Single-cell crop · brightfield microscopy, 40× oil immersion · bone marrow aspirate smear — 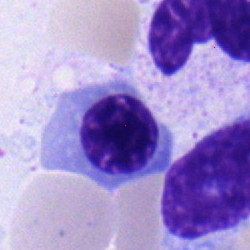The cell type is normoblast.